Cell of interest centered in the field. Bone marrow aspirate smear:
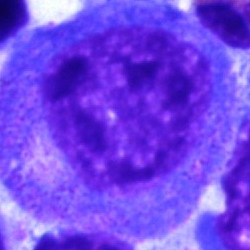
A progranulocyte.